Cropped around one cell; bone marrow aspirate smear: 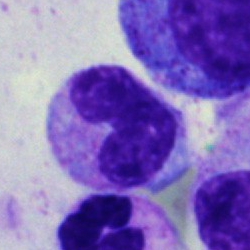 Morphological class — stab cell.